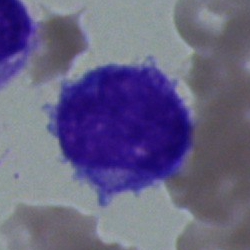
Q: What cell is this?
A: Blast.